Bone marrow aspirate smear: 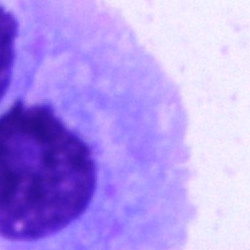

Q: What is shown here?
A: It is a plasma cell.